Bone marrow aspirate smear · May-Grünwald-Giemsa/Pappenheim stain · image size 250×250 — 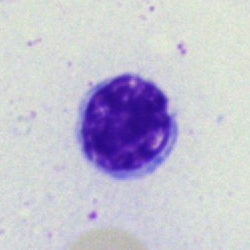

{"cell_type": "lymphocyte", "lineage": "lymphoid"}